May-Grünwald-Giemsa/Pappenheim stain; image size 250×250; bone marrow aspirate smear: 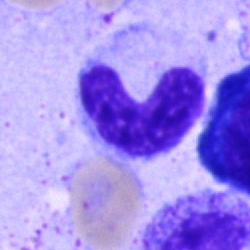 Cell at the center identified as a band neutrophil.